Bone marrow smear
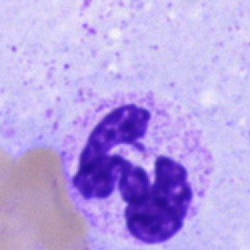
Classification = neutrophil (segmented).